Bone marrow smear:
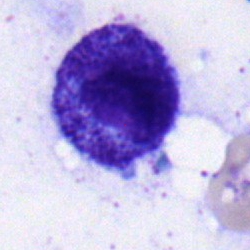
Cell at the center identified as a myelocyte.